MGG-stained; bone marrow aspirate smear; 40× objective, oil immersion — 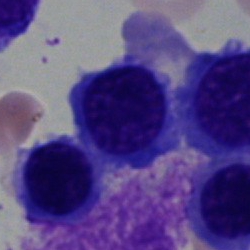

Cell at the center identified as an erythroblast.